Bone marrow aspirate smear · 250×250 px.
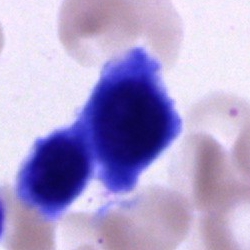

Q: Identify the cell.
A: Unidentifiable cell.